100× oil immersion, 14.14 px/µm. Romanowsky-stained. Peripheral blood smear: 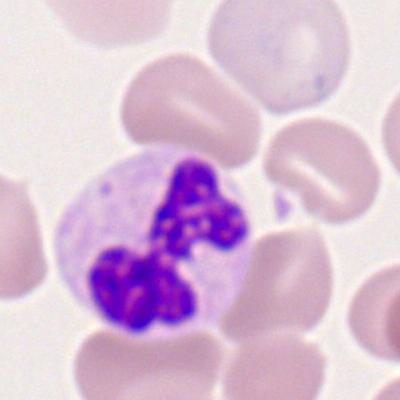

Showing a polymorphonuclear neutrophil.